400 by 400 pixels · peripheral blood film · cropped around one cell — 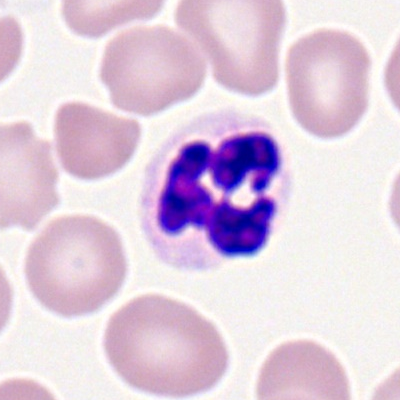

Specimen: peripheral blood film.
Classification: segmented neutrophil.
Lineage: myeloid.